Bone marrow smear. Brightfield microscopy, 40× oil immersion:
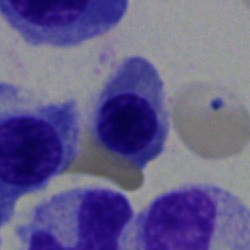{"cell_type": "nucleated red cell", "lineage": "erythroid"}